Bone marrow aspirate smear · cell of interest centered in the field · May-Grünwald-Giemsa/Pappenheim stain:
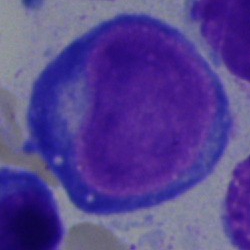 Cell type = pronormoblast.